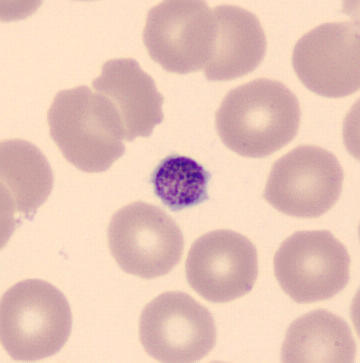Q: What is this?
A: A thrombocyte.